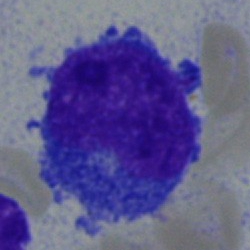
Cell at the center identified as a blast.